Bone marrow aspirate smear.
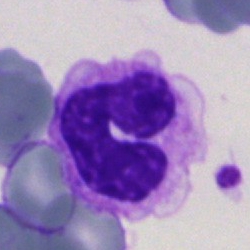Impression — stab cell.